May-Grünwald-Giemsa/Pappenheim stain; 250 by 250 pixels; bone marrow smear — 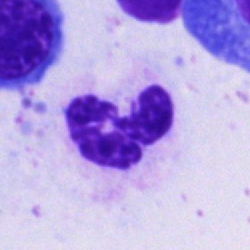 Showing a neutrophil (segmented).